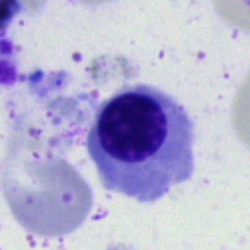Single-cell crop from a bone marrow smear: nucleated red cell.